Bone marrow smear
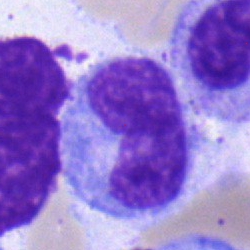Morphology — metamyelocyte.